Bone marrow smear: 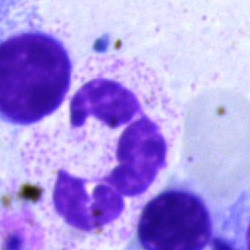 Cell at the center identified as a polymorphonuclear neutrophil.